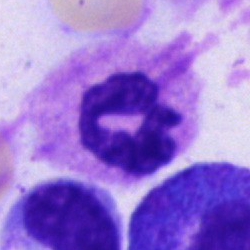

Cell: polymorphonuclear neutrophil.